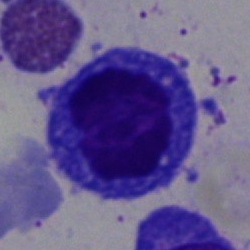 Q: What type of cell is this?
A: Nucleated red blood cell.